Bone marrow smear: 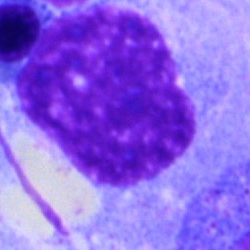
This is an artifact.